Bone marrow smear. Cell of interest centered in the field
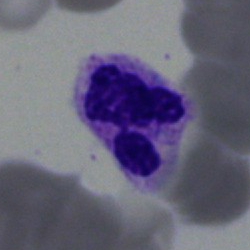

Q: Which cell type is shown here?
A: It is a neutrophil (segmented).